Bone marrow aspirate smear: 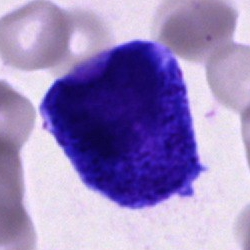
The cell type is promyelocyte.